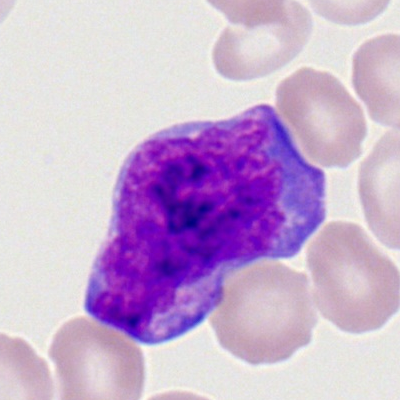Morphology — myeloid blast.